Bone marrow smear · 250 by 250 pixels: 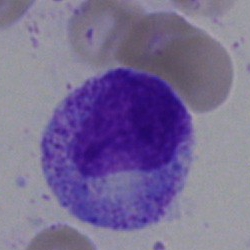
The morphological class is promyelocyte.